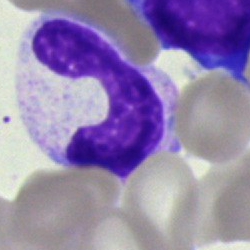 Specimen: bone marrow smear.
Cell: band neutrophil.